250×250 px · bone marrow aspirate smear:
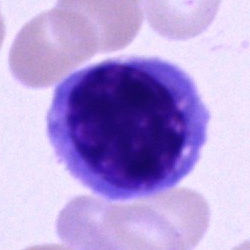 Q: What is the morphological classification of this cell?
A: An erythroblast.